Bone marrow aspirate smear · May-Grünwald-Giemsa/Pappenheim stain · 250×250
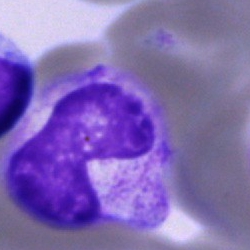 Specimen: bone marrow aspirate smear.
Morphological class: band-form neutrophil.
Lineage: myeloid.